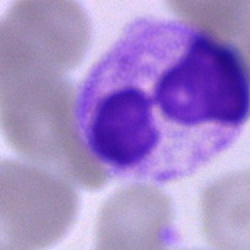

Impression — segmented neutrophil.